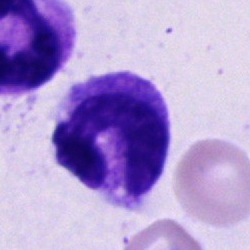 Q: What is the morphological classification of this cell?
A: Band neutrophil.